Bone marrow smear · single-cell crop: 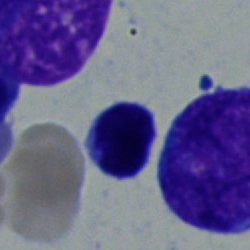A lymphocyte.